Bone marrow aspirate smear: 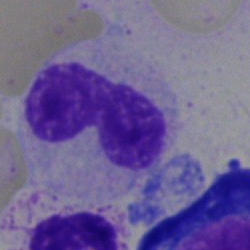Classification = band neutrophil.